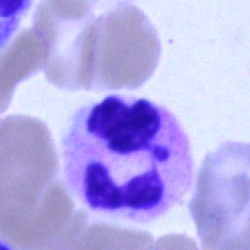Specimen: bone marrow aspirate smear.
Morphological class: neutrophil (segmented).